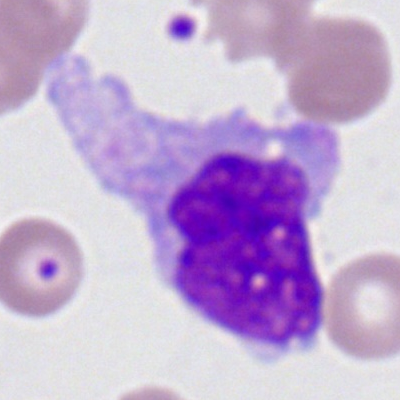
This is a monocyte.